May-Grünwald-Giemsa/Pappenheim stain; bone marrow smear; 40× oil immersion — 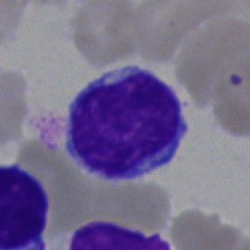Morphology — lymphocyte.